Peripheral blood film — 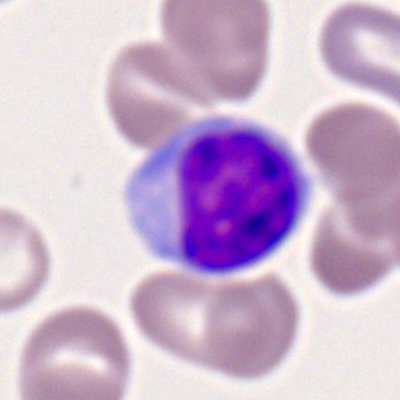Lymphocyte.